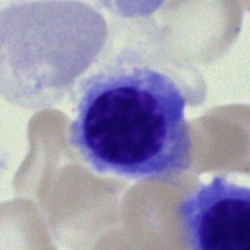 Cell at the center identified as an erythroblast.